Pappenheim-stained · 40× objective, oil immersion · bone marrow smear: 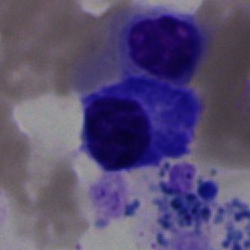
The cell shown is a plasmacyte.